MGG-stained; bone marrow aspirate smear:
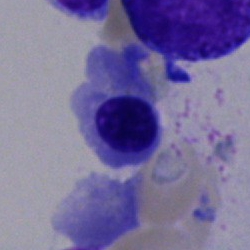
This is a nucleated red cell.